May-Grünwald-Giemsa stain. Bone marrow smear:
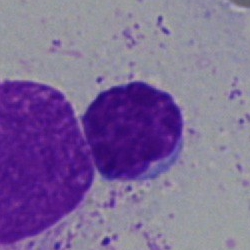 Q: What type of cell is this?
A: This is a lymphocyte.